Brightfield microscopy, 40× oil immersion · bone marrow aspirate smear: 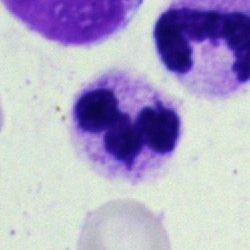
The morphological class is segmented neutrophil.